Brightfield microscopy, 40× oil immersion · bone marrow smear
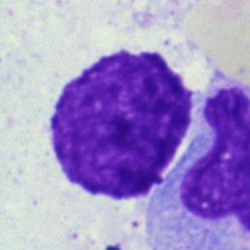 Morphology → artefact.